250×250 px. Bone marrow smear — 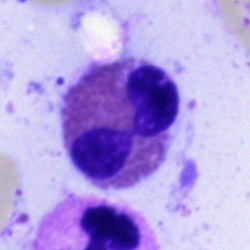Specimen: bone marrow aspirate smear.
Classification: eosinophil.